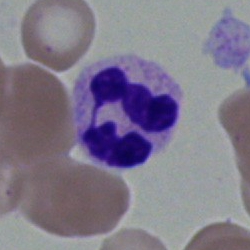This is a segmented neutrophil.